Bone marrow smear:
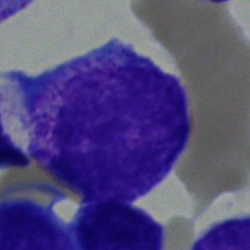

Q: What is shown here?
A: This is a promyelocyte.